Bone marrow aspirate smear — 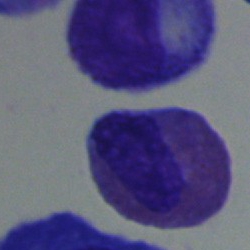Q: What cell is this?
A: It is an eosinophil.